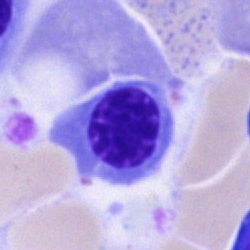
Morphological class = normoblast.